Bone marrow smear
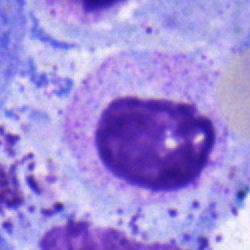 The morphological class is metamyelocyte.